Bone marrow smear. Cell of interest centered in the field.
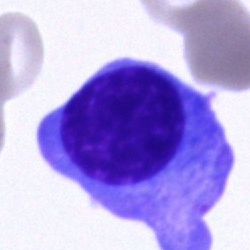
This is a plasmacyte.